Bone marrow smear — 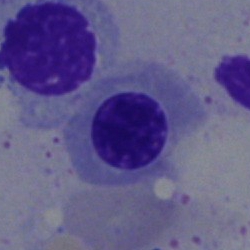Cell — erythroblast.